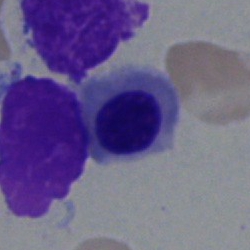Specimen: bone marrow smear.
Cell type: erythroblast.
Lineage: erythroid.